Bone marrow aspirate smear: 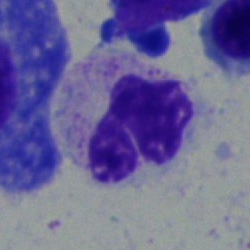
Morphological class — polymorphonuclear neutrophil.